Bone marrow aspirate smear:
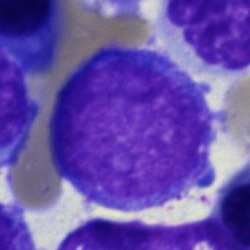 Classification: blast.